Bone marrow aspirate smear. 250×250
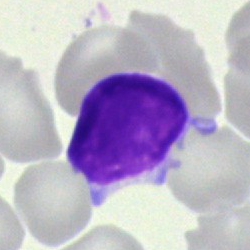
Showing a lymphocyte.